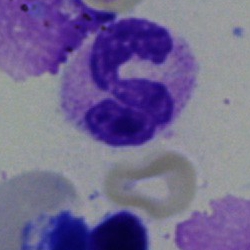 Cell — polymorphonuclear neutrophil.